Bone marrow smear — 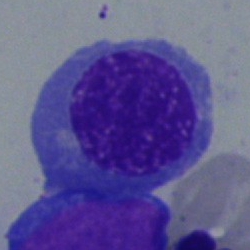 Morphology consistent with an erythroblast.